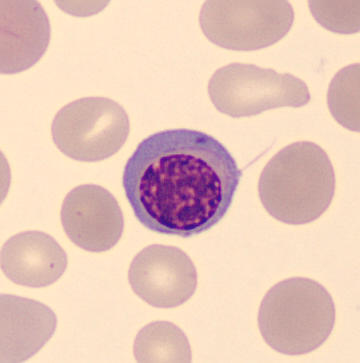 Peripheral blood smear; 360×363 px.

Morphological class = normoblast.